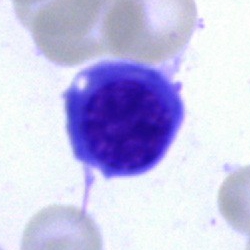 Impression — nucleated red cell.